Bone marrow aspirate smear:
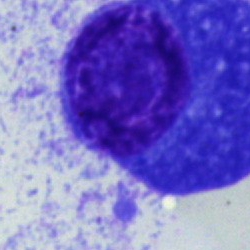This is a plasma cell.